Bone marrow aspirate smear · Pappenheim-stained.
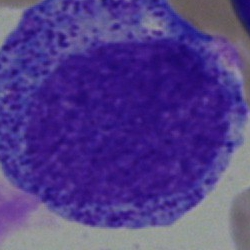 This is a progranulocyte.